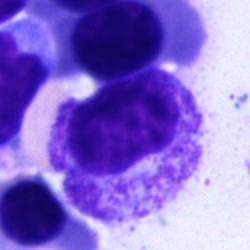 Q: Identify the cell.
A: This is a myelocyte.